Bone marrow aspirate smear:
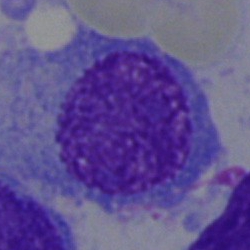

Morphology → plasmacyte.